Bone marrow smear · 40× oil immersion:
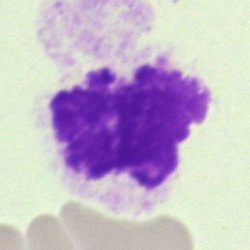
The cell shown is an artifact.